Field centered on one cell. Bone marrow aspirate smear — 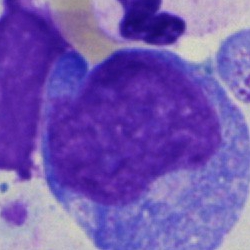 Cell type = progranulocyte.